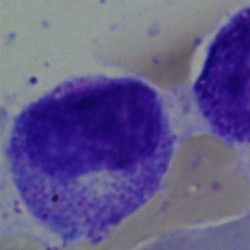
The cell shown is a metamyelocyte.